250×250 px. Bone marrow aspirate smear. May-Grünwald-Giemsa/Pappenheim stain.
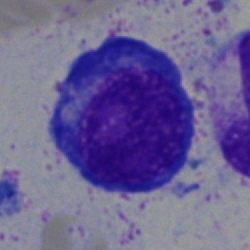

The classification is pronormoblast.